Bone marrow smear · May-Grünwald-Giemsa/Pappenheim stain · brightfield microscopy, 40× oil immersion: 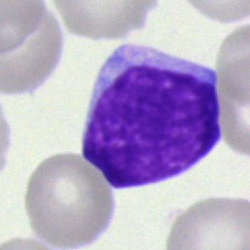

Q: What type of cell is this?
A: A blast cell.